Bone marrow smear: 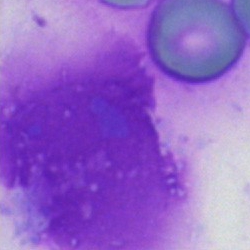 Q: What is shown here?
A: This is an artifact.